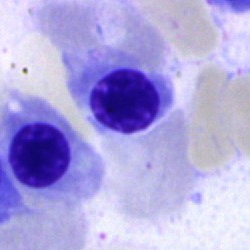 Specimen: bone marrow aspirate smear.
Cell: nucleated red cell.
Lineage: erythroid.